Brightfield, 40× oil-immersion objective · cell of interest centered in the field · bone marrow smear:
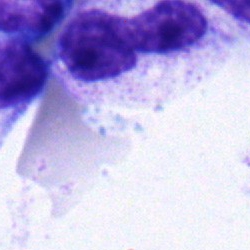
Showing a band-form neutrophil.